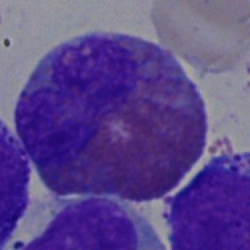Eosinophil.